40× oil immersion · 250×250 px · bone marrow aspirate smear.
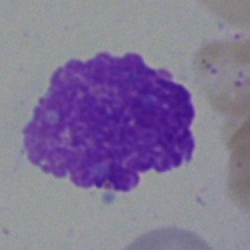An artifact.